Single-cell crop; bone marrow smear: 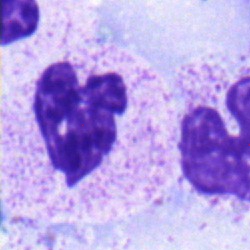Cell type: segmented neutrophil.